Bone marrow smear:
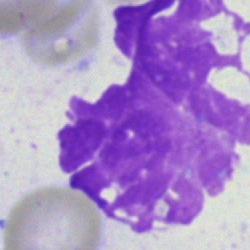Cell at the center identified as an artefact.